Bone marrow smear. Cropped around one cell:
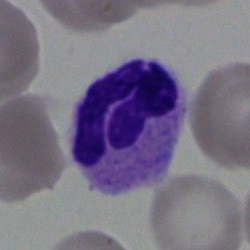 Showing a polymorphonuclear neutrophil.